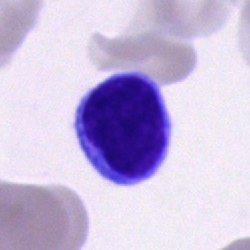Q: What is the morphological classification of this cell?
A: It is a lymphocyte.